Bone marrow smear · 250×250 px · field centered on one cell.
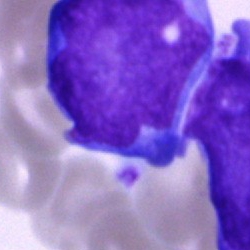 Morphological class = blast.